250×250; bone marrow smear.
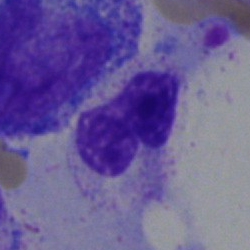
Stab cell.